Bone marrow smear:
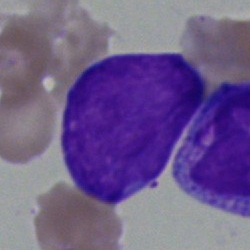Showing a blast.